Bone marrow smear
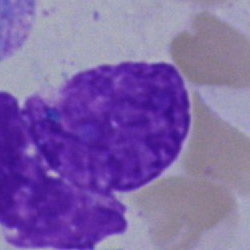
Cell = artefact.